250 by 250 pixels; Pappenheim-stained; bone marrow smear: 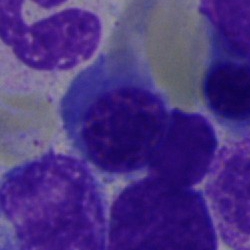Q: What cell is this?
A: A nucleated red cell.